Bone marrow smear. May-Grünwald-Giemsa/Pappenheim stain: 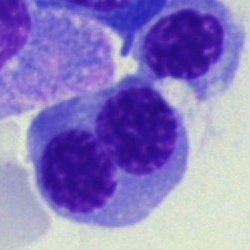Showing a normoblast.